Single-cell crop · bone marrow smear · brightfield, 40× oil-immersion objective: 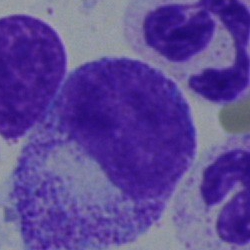A myelocyte.